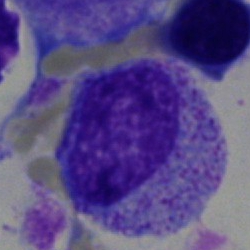
Classification — promyelocyte.